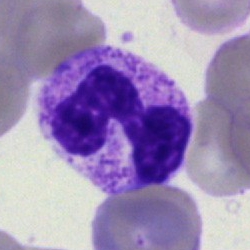
Showing a band-form neutrophil.